Bone marrow aspirate smear: 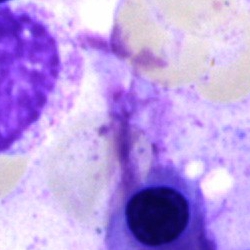Cell type: artefact.